Bone marrow aspirate smear; brightfield, 40× oil-immersion objective; field centered on one cell: 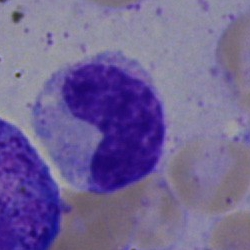Cell at the center identified as a band neutrophil.